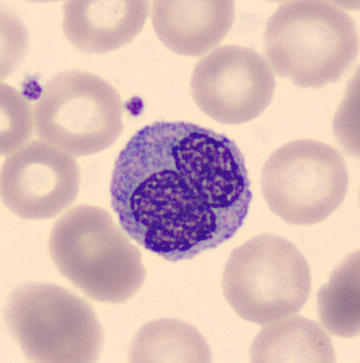Preparation: Peripheral blood smear · MGG-stained · automated cell imaging (CellaVision DM96).

Cell type = monocyte.